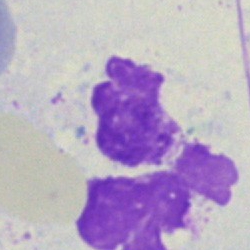

The morphological class is artefact.